Bone marrow smear. Brightfield, 40× oil-immersion objective
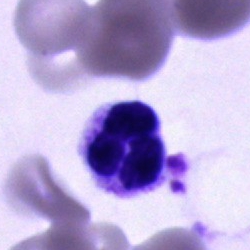

The cell shown is a polymorphonuclear neutrophil.